Bone marrow aspirate smear
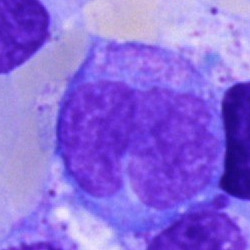
Q: Which cell type is shown here?
A: Monocyte.